Bone marrow aspirate smear · single-cell crop · May-Grünwald-Giemsa/Pappenheim stain — 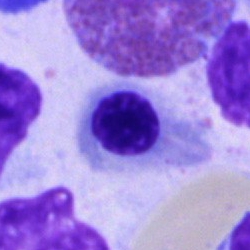
Q: What cell is this?
A: It is an erythroblast.